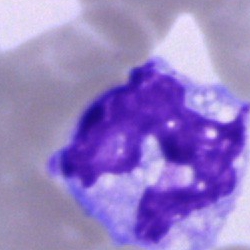 Cell: monocyte.